May-Grünwald-Giemsa/Pappenheim stain. Cropped around one cell. Bone marrow aspirate smear.
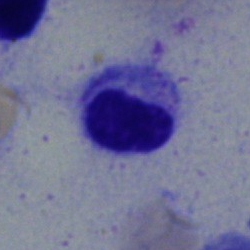

The cell shown is a lymphocyte.